40× oil immersion · bone marrow aspirate smear — 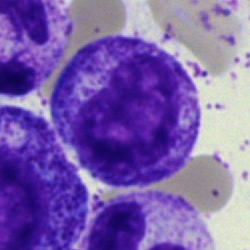
Q: What is the morphological classification of this cell?
A: A myelocyte.